Bone marrow aspirate smear: 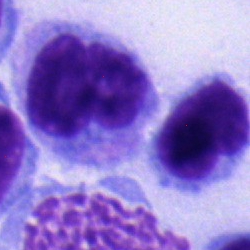 Impression → lymphocyte.